Bone marrow smear
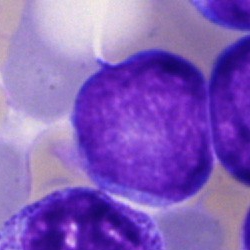

Cell — blast.